Bone marrow aspirate smear; 40× oil immersion: 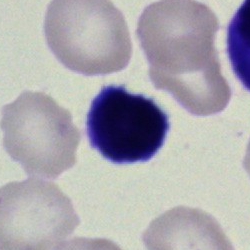

Morphology consistent with a lymphocyte.